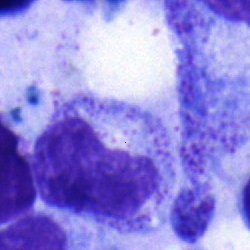 Impression → metamyelocyte.